250 by 250 pixels; bone marrow smear:
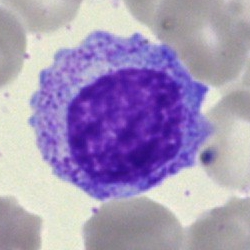

Morphology — myelocyte.